Brightfield, 40× oil-immersion objective. Bone marrow aspirate smear: 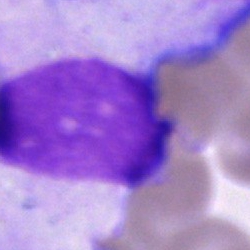

Impression — artifact.